May-Grünwald-Giemsa stain; bone marrow aspirate smear
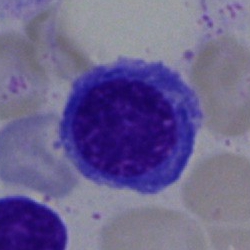
The morphological class is normoblast.